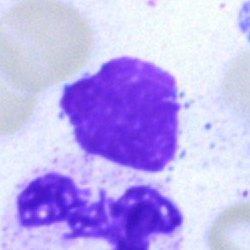Cell = artifact.